Peripheral blood smear
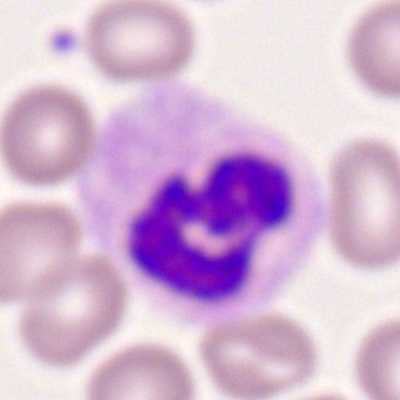 A segmented neutrophil.